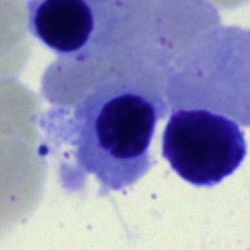Q: What cell is this?
A: It is a nucleated red cell.